May-Grünwald-Giemsa/Pappenheim stain; cell of interest centered in the field; bone marrow aspirate smear.
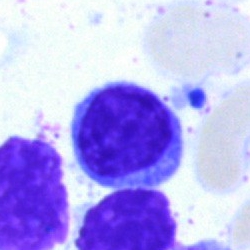 Showing a lymphocyte.